Bone marrow aspirate smear; MGG-stained.
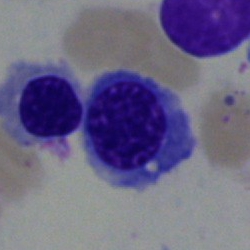Erythroblast.